40× objective, oil immersion · bone marrow smear.
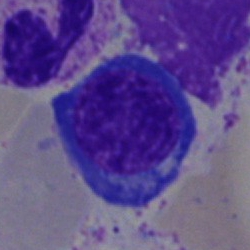
Q: What is shown here?
A: It is a nucleated red blood cell.